Bone marrow smear · 40× oil immersion: 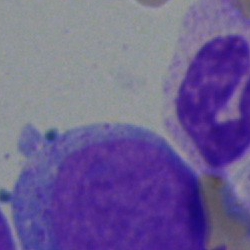

Cell type = blast cell.